Bone marrow aspirate smear:
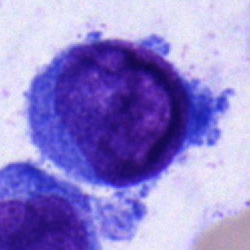 Specimen: bone marrow smear.
Classification: blast.